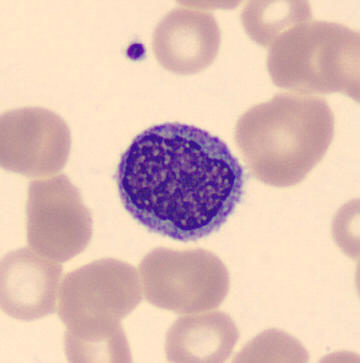

The cell type is monocyte.